Bone marrow aspirate smear:
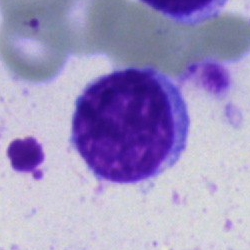Q: Which cell type is shown here?
A: A lymphocyte.